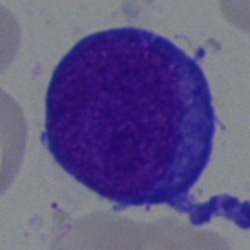
Morphology — pronormoblast.